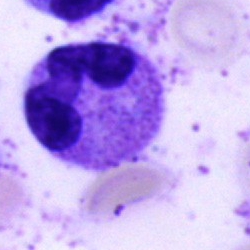 The cell is polymorphonuclear neutrophil.